Bone marrow aspirate smear.
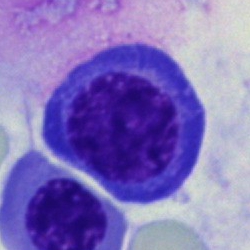Morphology consistent with an erythroblast.